250 by 250 pixels. Brightfield, 40× oil-immersion objective. Bone marrow aspirate smear:
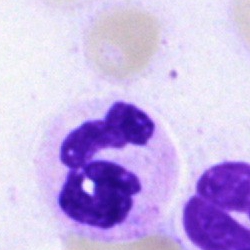

Specimen: bone marrow smear.
Cell type: neutrophil (segmented).
Lineage: myeloid.